Bone marrow aspirate smear · brightfield microscopy, 40× oil immersion · Pappenheim-stained
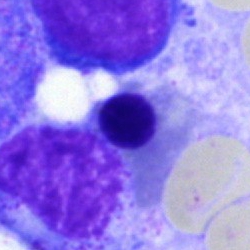Q: What is shown here?
A: It is a normoblast.